250×250 px; bone marrow aspirate smear — 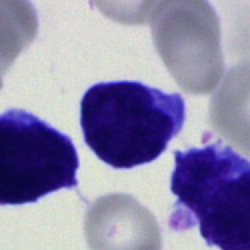Specimen: bone marrow smear.
Morphological class: blast cell.